Bone marrow smear; 40× oil immersion — 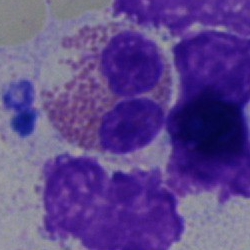 Specimen: bone marrow aspirate smear.
Classification: eosinophil.
Lineage: myeloid.